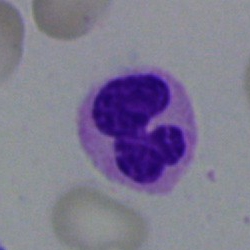

Impression — segmented neutrophil.